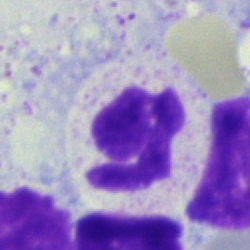

A neutrophil (segmented) on a bone marrow smear.